Bone marrow aspirate smear
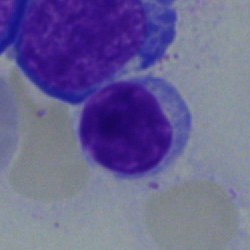 Morphology consistent with a lymphocyte.